Bone marrow aspirate smear; MGG-stained: 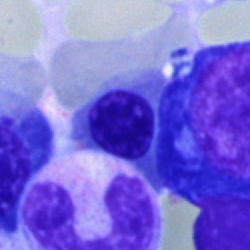 Q: What cell is this?
A: A nucleated red blood cell.